250×250 · bone marrow aspirate smear · 40× oil immersion:
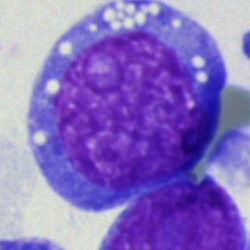
The cell is blast.